Bone marrow smear: 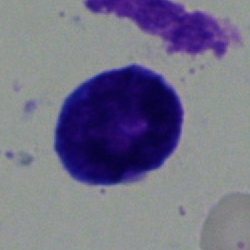

The cell type is blast cell.